Bone marrow aspirate smear — 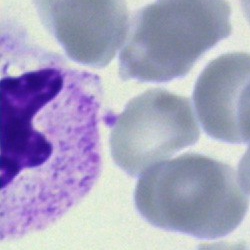Classification: neutrophil (segmented).